250×250 px · bone marrow aspirate smear:
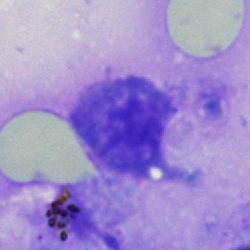

An artifact.